100× objective, oil immersion; peripheral blood film: 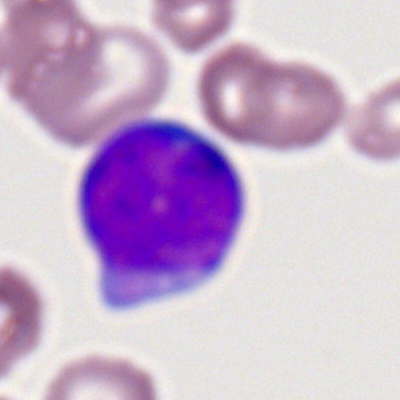

The cell shown is a myeloid blast.